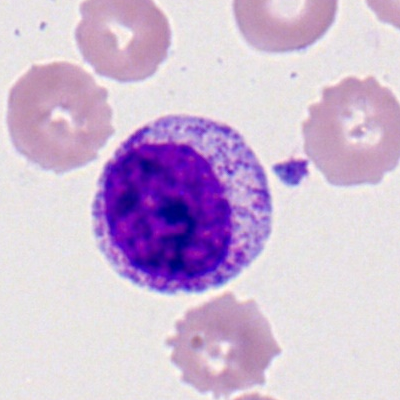 Peripheral blood film, cell at the center — myelocyte.